Pappenheim-stained; bone marrow aspirate smear
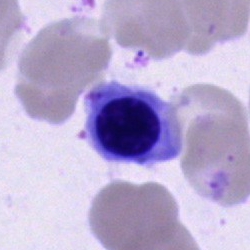Nucleated red blood cell.